Bone marrow aspirate smear. Image size 250×250. 40× oil immersion
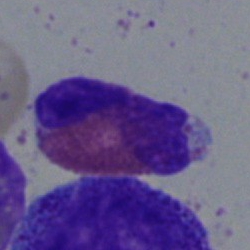
An eosinophil.